Bone marrow smear; 250 by 250 pixels.
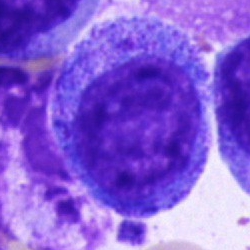Cell type = progranulocyte.